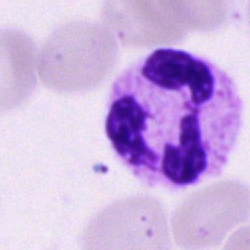

This is a segmented neutrophil.